Bone marrow smear — 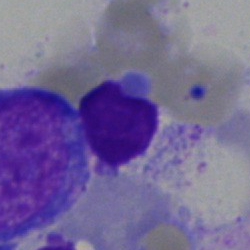

Specimen: bone marrow smear.
Cell type: lymphocyte.